Bone marrow aspirate smear. 40× oil immersion
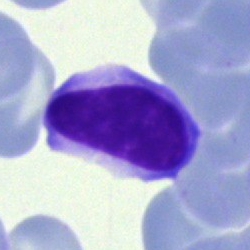Q: Which cell type is shown here?
A: This is a lymphocyte.